MGG-stained; bone marrow aspirate smear
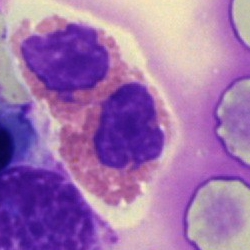
Morphology consistent with an eosinophilic granulocyte.